Bone marrow aspirate smear; MGG-stained:
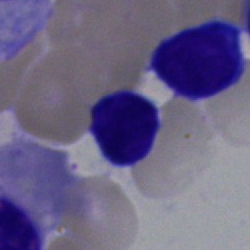

Morphology → lymphocyte.